Bone marrow aspirate smear — 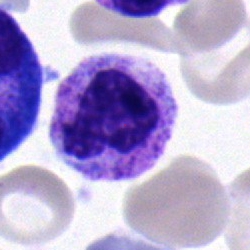
Neutrophil (band).